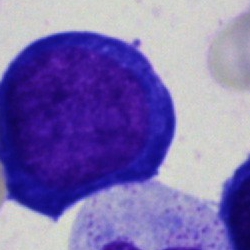

Impression → pronormoblast.